Peripheral blood film — 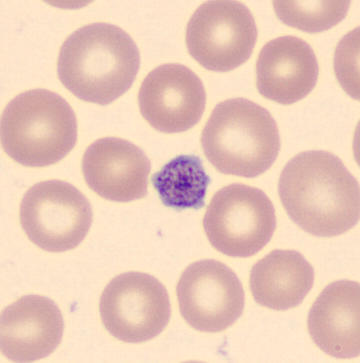

Morphology consistent with a platelet.